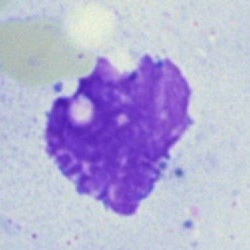
Specimen: bone marrow smear.
Classification: artefact.